Bone marrow smear
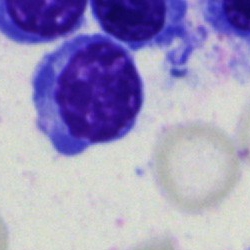
Specimen: bone marrow aspirate smear.
Cell type: erythroblast.
Lineage: erythroid.